Bone marrow aspirate smear: 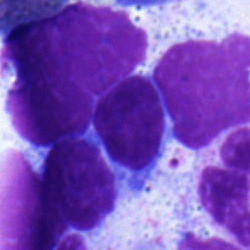

Q: Which cell type is shown here?
A: Normoblast.